Bone marrow aspirate smear: 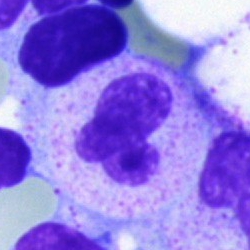 Q: Identify the cell.
A: This is a band-form neutrophil.